250 by 250 pixels; bone marrow smear; brightfield, 40× oil-immersion objective — 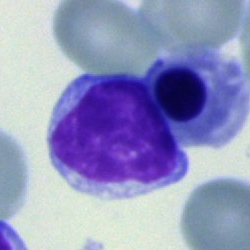
Cell at the center identified as a lymphocyte.